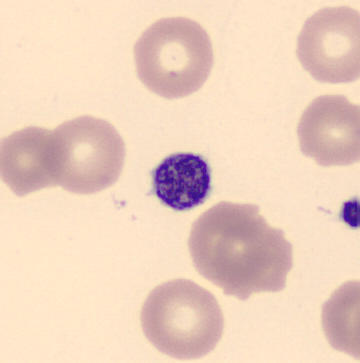

{"cell_type": "thrombocyte"}